Bone marrow smear:
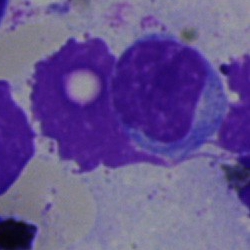 Specimen: bone marrow aspirate smear.
Cell: lymphocyte.
Lineage: lymphoid.